250×250. Bone marrow smear — 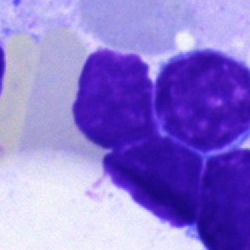
Cell at the center identified as an artifact.